Bone marrow aspirate smear
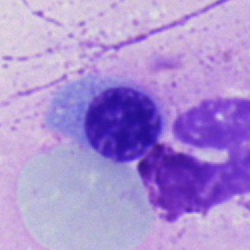

A nucleated red cell.